Bone marrow aspirate smear · May-Grünwald-Giemsa stain: 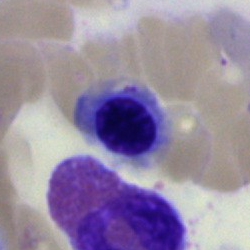A nucleated red cell.